Bone marrow aspirate smear: 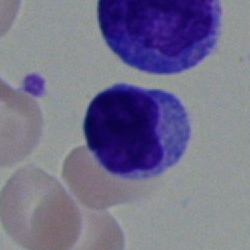
Cell type: lymphocyte.